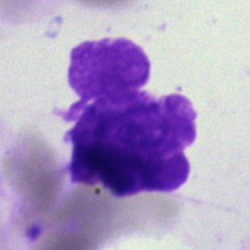Classification: artifact.